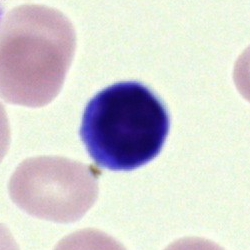 Q: What type of cell is this?
A: Lymphocyte.